May-Grünwald-Giemsa/Pappenheim stain; bone marrow smear — 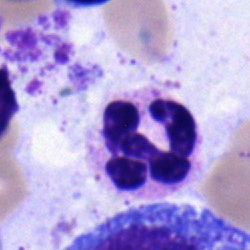Classification = polymorphonuclear neutrophil.